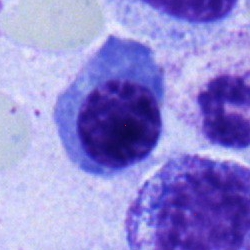
Morphological class: erythroblast.